Field centered on one cell; bone marrow aspirate smear: 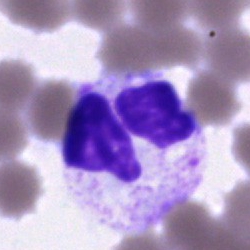
The morphological class is segmented neutrophil.